40× oil immersion · bone marrow aspirate smear: 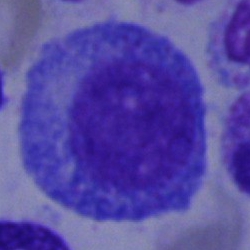 Morphological class: progranulocyte.